Bone marrow smear.
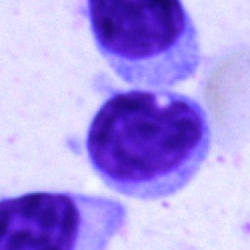Lymphocyte.